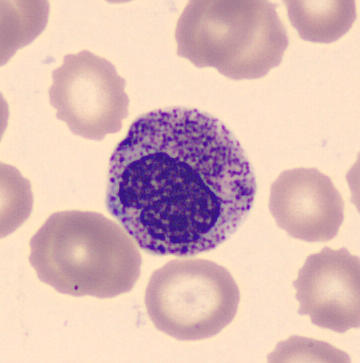Preparation: Peripheral blood smear · MGG-stained.

This is a metamyelocyte.